MGG-stained · bone marrow aspirate smear · field centered on one cell
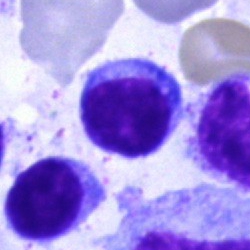

The cell type is lymphocyte.